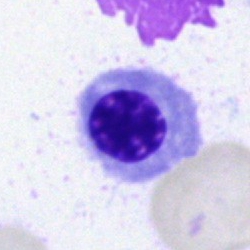Q: Which cell type is shown here?
A: Normoblast.